Bone marrow aspirate smear — 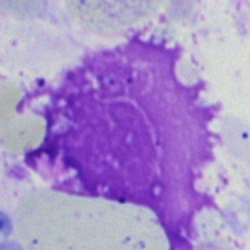Specimen: bone marrow aspirate smear.
Classification: artefact.